Brightfield microscopy, 40× oil immersion; bone marrow aspirate smear — 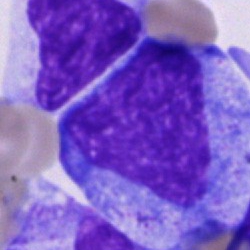Specimen: bone marrow smear.
Cell type: progranulocyte.
Lineage: myeloid.